Peripheral blood film · cropped around one cell:
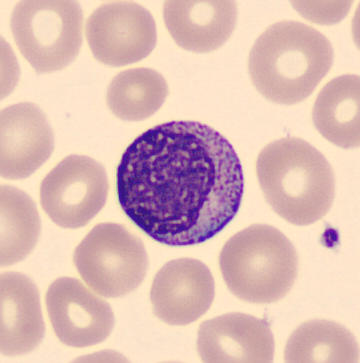
Morphological class — myelocyte.